Bone marrow smear · 250 by 250 pixels · brightfield, 40× oil-immersion objective:
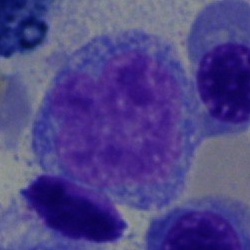

Cell: monocyte.